Bone marrow smear
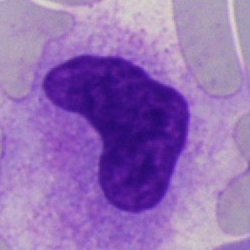An artifact.